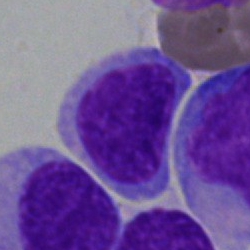 Q: What type of cell is this?
A: A blast.